Bone marrow aspirate smear
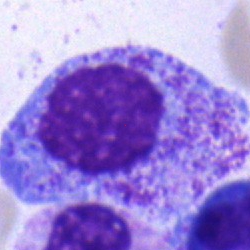

The cell shown is a progranulocyte.